May-Grünwald-Giemsa/Pappenheim stain; bone marrow aspirate smear.
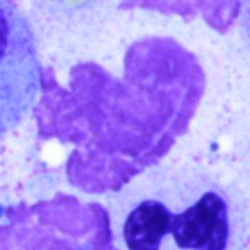

Q: What is shown here?
A: It is an artifact.